Bone marrow aspirate smear — 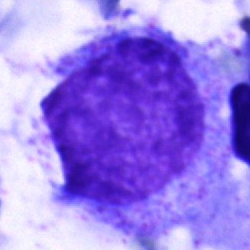
Specimen: bone marrow smear.
Cell: promyelocyte.
Lineage: myeloid.